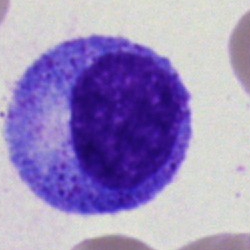Impression → promyelocyte.